May-Grünwald-Giemsa stain. Bone marrow smear: 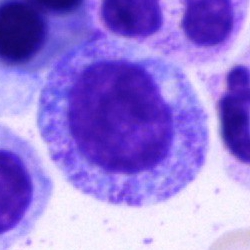
Morphology consistent with a progranulocyte.